Bone marrow aspirate smear — 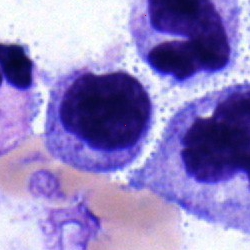
Cell at the center identified as a myelocyte.